Bone marrow smear · cell of interest centered in the field: 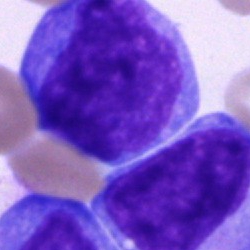Q: Which cell type is shown here?
A: It is a blast.